Bone marrow aspirate smear.
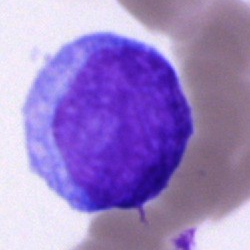Cell type = blast.